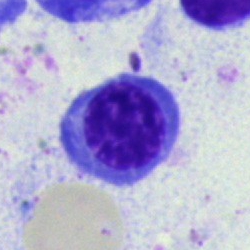

Cell = erythroblast.